40× oil immersion. 250×250. Bone marrow aspirate smear — 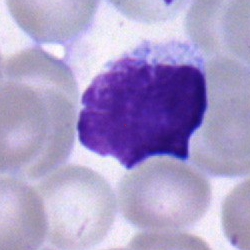 The cell shown is a lymphocyte.